Bone marrow smear
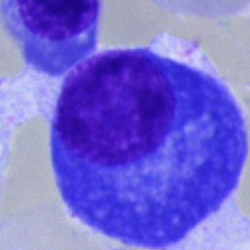

Morphology consistent with a plasma cell.